May-Grünwald-Giemsa stain · bone marrow smear:
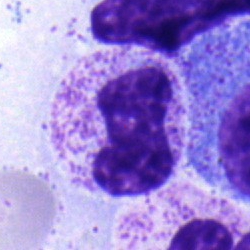
Cell type = neutrophil (band).